Peripheral blood smear
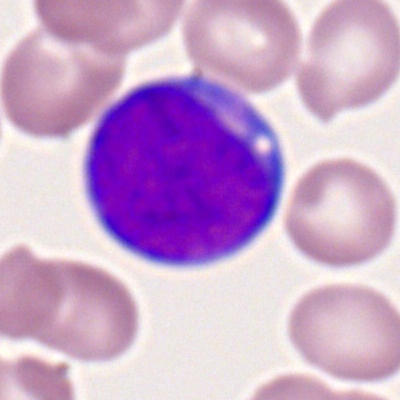

Cell type = myeloid blast.